Bone marrow aspirate smear:
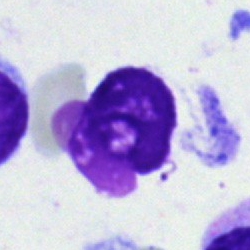Q: What is shown here?
A: This is an artefact.